250×250; bone marrow aspirate smear; 40× objective, oil immersion.
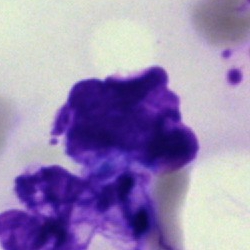 Cell — artefact.